Bone marrow smear
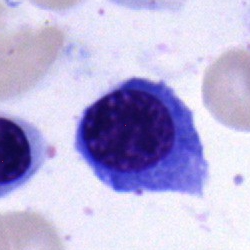The cell shown is an erythroblast.